Bone marrow smear; 250×250 px; brightfield, 40× oil-immersion objective:
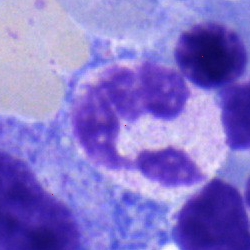Morphology — segmented neutrophil.